Bone marrow smear: 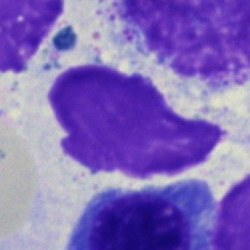The cell shown is an artefact.